Peripheral blood film: 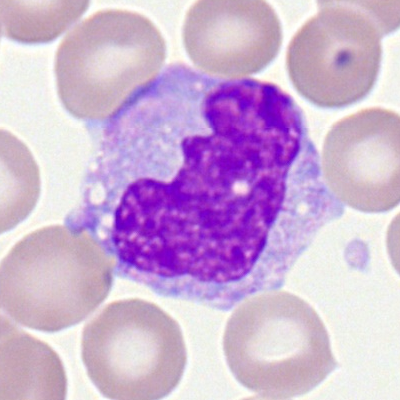
Monocyte.